Bone marrow aspirate smear: 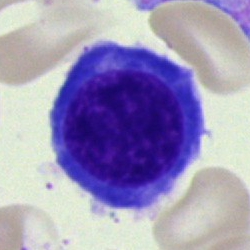

Specimen: bone marrow smear.
Classification: nucleated red blood cell.
Lineage: erythroid.